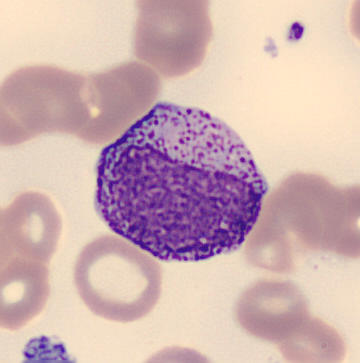

Classification: promyelocyte.

Image: Peripheral blood smear.